Bone marrow aspirate smear. Cropped around one cell.
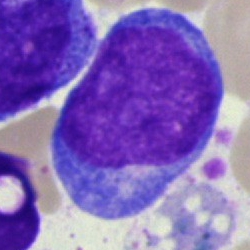
Showing a blast cell.